Bone marrow aspirate smear.
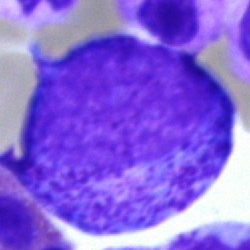Q: Which cell type is shown here?
A: This is a promyelocyte.